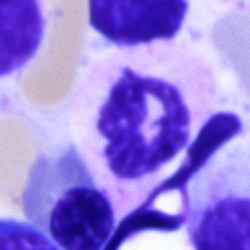

Morphology consistent with a neutrophil (segmented).